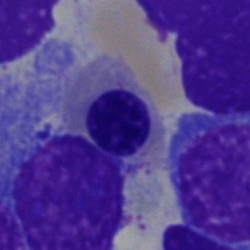
Bone marrow smear showing a normoblast.